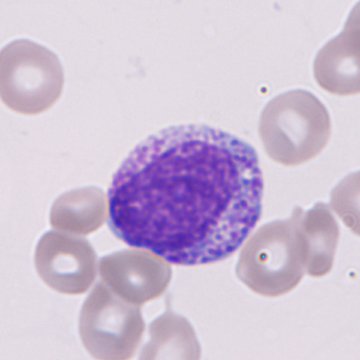

Cell at the center identified as an immature granulocyte (promyelocyte, myelocyte or metamyelocyte).

Preparation: Field centered on one cell; CellaVision DM96; peripheral blood smear.